Bone marrow smear.
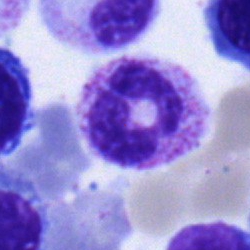 Cell type: segmented neutrophil.